Bone marrow smear: 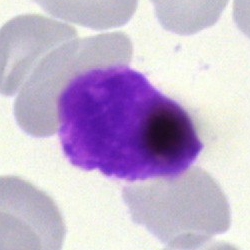
This is a Gumprecht shadow.